Pappenheim-stained; bone marrow smear:
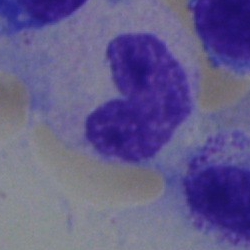

This is a band-form neutrophil.